Bone marrow smear · 40× objective, oil immersion · image size 250×250 — 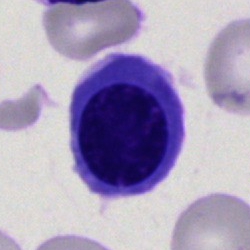 Cell — nucleated red blood cell.